250×250 px. Bone marrow smear:
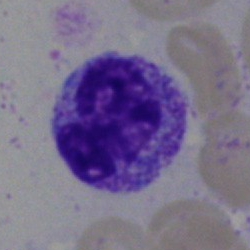Metamyelocyte.